Bone marrow smear: 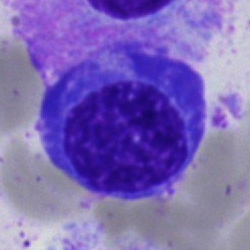Q: Identify the cell.
A: Plasmacyte.